250×250 px · bone marrow smear.
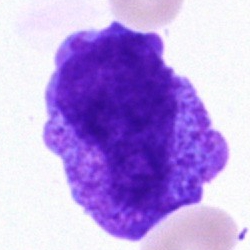{"cell_type": "blast"}